Bone marrow smear: 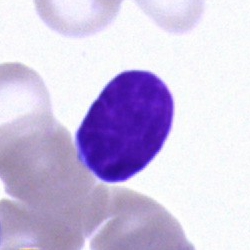
Morphology — lymphocyte.